Bone marrow aspirate smear.
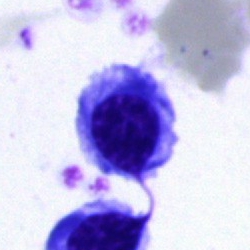
Q: What cell is this?
A: Erythroblast.